May-Grünwald-Giemsa/Pappenheim stain; 40× objective, oil immersion; bone marrow aspirate smear.
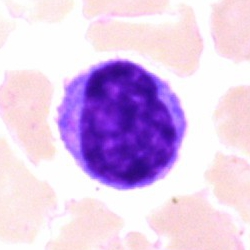

Cell type = lymphocyte.